Bone marrow smear — 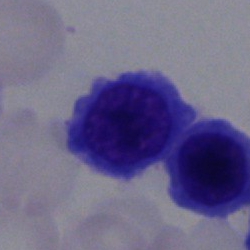 Nucleated red blood cell.